Bone marrow aspirate smear:
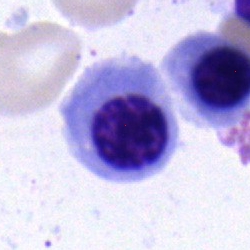

Q: What type of cell is this?
A: Erythroblast.